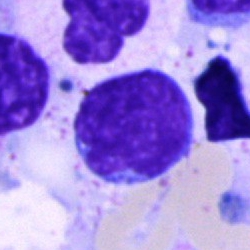 Specimen: bone marrow smear.
Cell: lymphocyte.
Lineage: lymphoid.